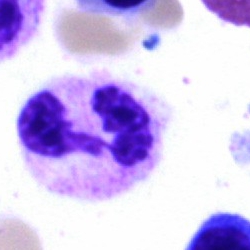Impression — neutrophil (segmented).